Bone marrow aspirate smear.
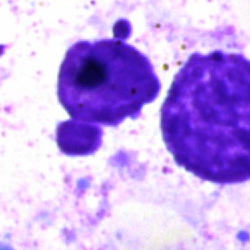Q: What is shown here?
A: An artifact.